Brightfield, 40× oil-immersion objective · bone marrow smear
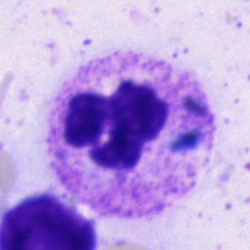
The cell shown is a polymorphonuclear neutrophil.